Bone marrow smear. 250×250 px
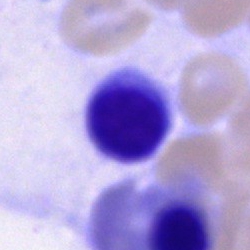Showing a lymphocyte.